Bone marrow aspirate smear:
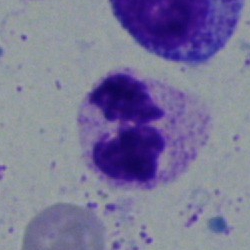

Cell at the center identified as a segmented neutrophil.